Bone marrow smear · 250 by 250 pixels · cell of interest centered in the field
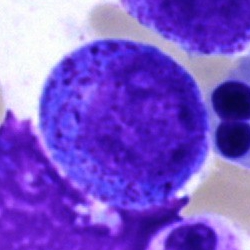 Specimen: bone marrow aspirate smear.
Classification: progranulocyte.